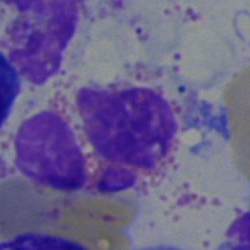 Impression — eosinophilic granulocyte.